250×250 px; Pappenheim-stained; bone marrow aspirate smear.
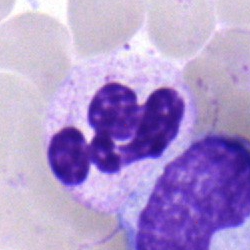

Classification = segmented neutrophil.